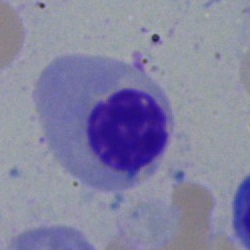Bone marrow aspirate smear, cell at the center — nucleated red cell.